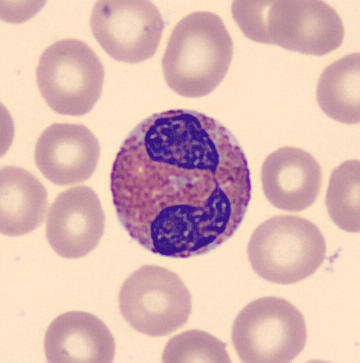 An eosinophil. 360 by 363 pixels. CellaVision DM96 digital cell image. Peripheral blood smear.